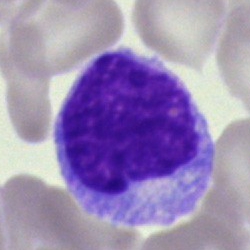
Morphology — lymphocyte.